Bone marrow smear. Brightfield microscopy, 40× oil immersion:
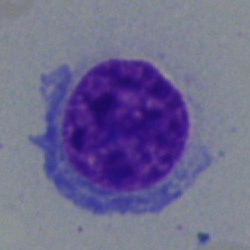Showing a plasma cell.